Bone marrow aspirate smear: 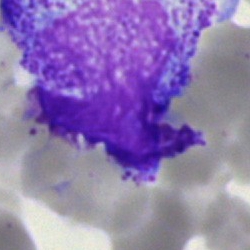

Cell: progranulocyte.